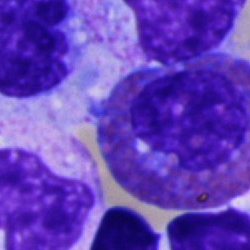
Morphology consistent with an eosinophilic granulocyte.